Bone marrow aspirate smear · field centered on one cell:
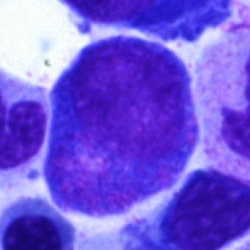 The cell type is promyelocyte.